Peripheral blood film; Romanowsky-type stain: 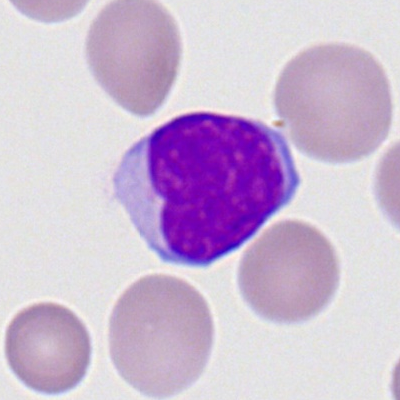Cell at the center identified as a lymphocyte.